Cell of interest centered in the field · 250×250 px · bone marrow smear — 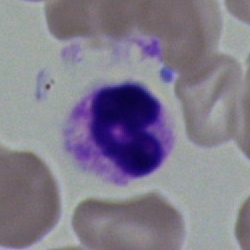
The cell type is polymorphonuclear neutrophil.